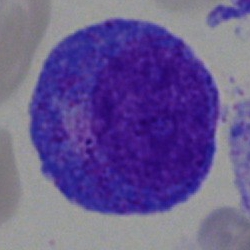

Q: What is the morphological classification of this cell?
A: A promyelocyte.